Image size 400×400. Peripheral blood film.
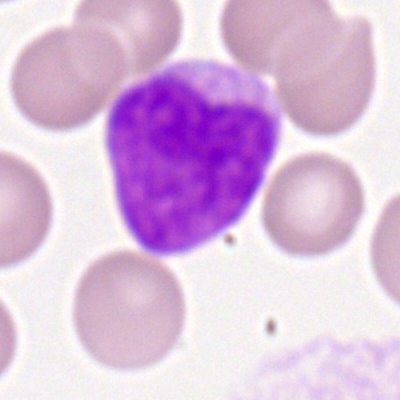 Cell type: myeloblast.